Bone marrow aspirate smear · 40× objective, oil immersion:
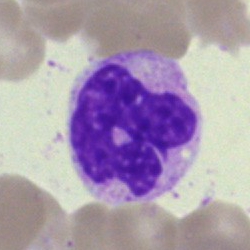

Cell at the center identified as a segmented neutrophil.